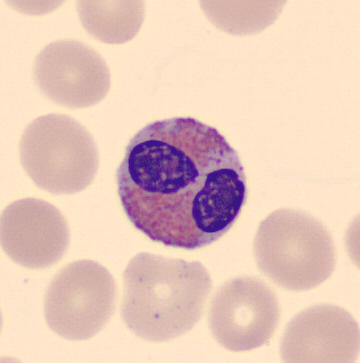

Morphology consistent with an eosinophil. Preparation: Peripheral blood film. Image size 360×363.